Bone marrow aspirate smear — 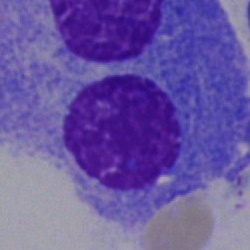

Cell at the center identified as a plasmacyte.